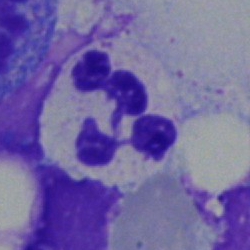 Neutrophil (segmented).